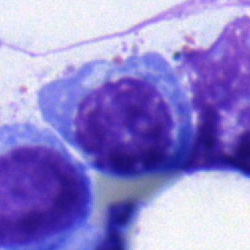
Bone marrow smear showing a plasma cell.